May-Grünwald-Giemsa/Pappenheim stain. Bone marrow aspirate smear: 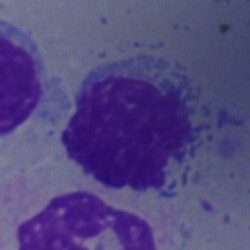This is an artefact.